40× oil immersion. Bone marrow smear. Cell of interest centered in the field.
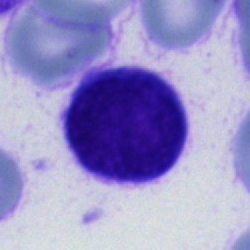

Specimen: bone marrow aspirate smear.
Cell type: unidentifiable cell.